Peripheral blood film. 100× oil immersion. Image size 400×400: 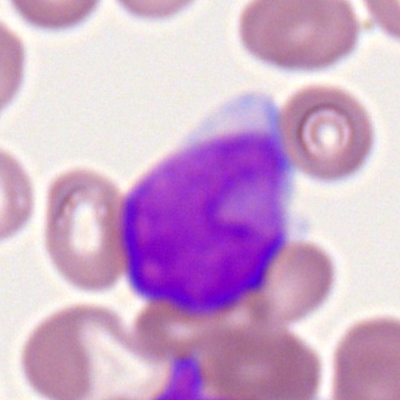
The classification is myeloid blast.